Peripheral blood film · single-cell crop · CellaVision DM96 digital cell image:
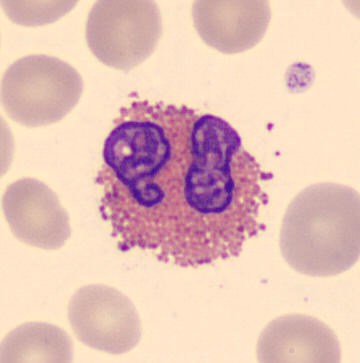

Q: What is shown here?
A: An eosinophilic granulocyte.